Bone marrow smear · May-Grünwald-Giemsa/Pappenheim stain · cropped around one cell: 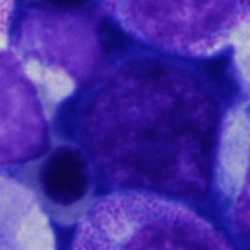 Classification = artifact.